Bone marrow smear · 40× objective, oil immersion — 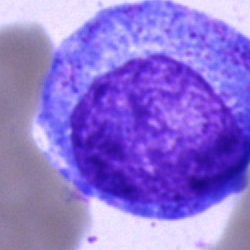 Showing a promyelocyte.